Bone marrow aspirate smear; 250×250 px; brightfield microscopy, 40× oil immersion.
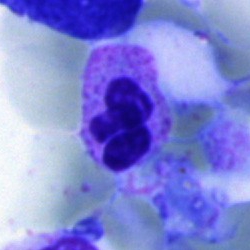A polymorphonuclear neutrophil.